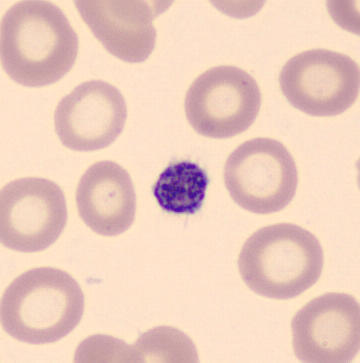
Specimen: peripheral blood film.
Cell type: platelet (thrombocyte).

Acquisition: MGG-stained. CellaVision DM96.